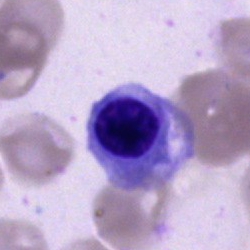
Nucleated red blood cell.